Pappenheim-stained · bone marrow aspirate smear:
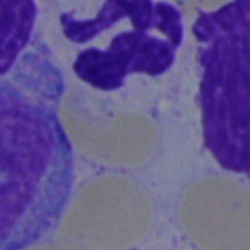 Classification: artifact.